Bone marrow smear; 250 by 250 pixels — 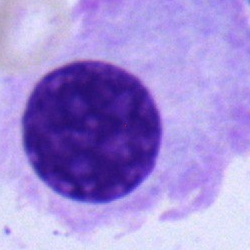

A plasma cell.